Bone marrow aspirate smear.
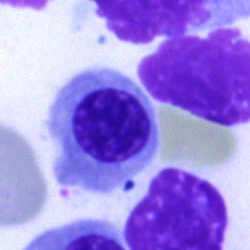Q: What type of cell is this?
A: This is a normoblast.